40× oil immersion. Bone marrow aspirate smear: 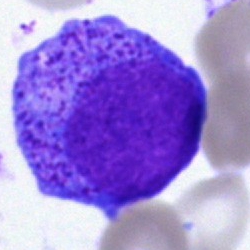Q: What is shown here?
A: Promyelocyte.